Cell of interest centered in the field. Bone marrow aspirate smear
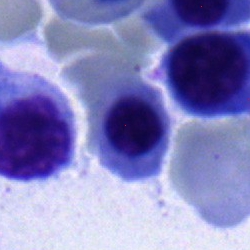Morphological class: nucleated red blood cell.